Pappenheim-stained. Bone marrow smear
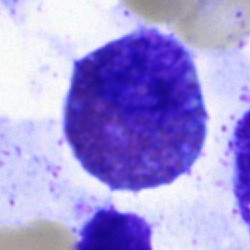Cell type: eosinophil.